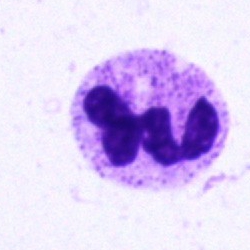

A segmented neutrophil.